Bone marrow smear: 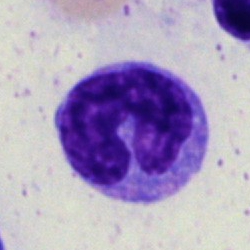

Q: What type of cell is this?
A: It is a monocyte.